250×250. Bone marrow aspirate smear:
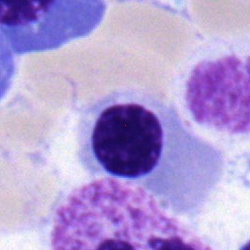
Cell: nucleated red cell.